Bone marrow aspirate smear: 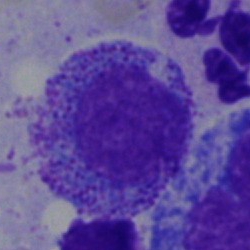
Specimen: bone marrow aspirate smear.
Classification: progranulocyte.
Lineage: myeloid.